Bone marrow smear:
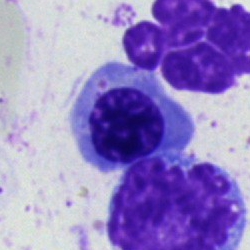
Classification: nucleated red blood cell.